Bone marrow smear. Cropped around one cell
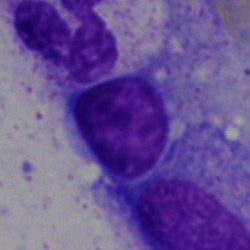The classification is lymphocyte.